Brightfield microscopy, 40× oil immersion. Bone marrow aspirate smear
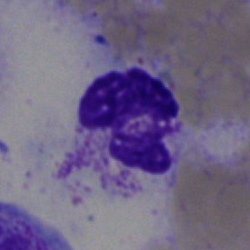

Classification = neutrophil (segmented).